Bone marrow aspirate smear; 250 by 250 pixels; Pappenheim-stained
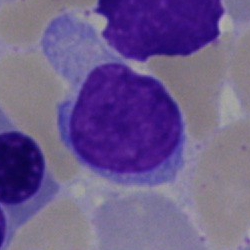

Morphology → lymphocyte.